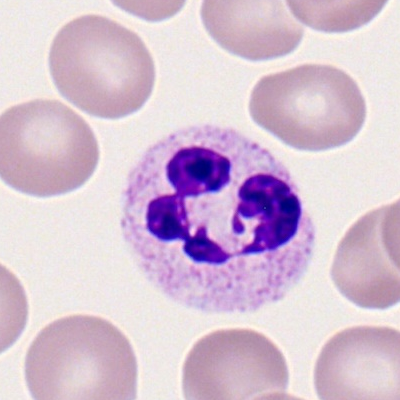The cell shown is a neutrophil (segmented).